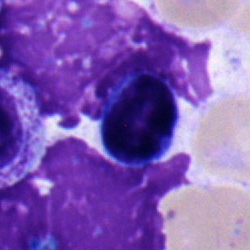Lymphocyte.